Bone marrow aspirate smear:
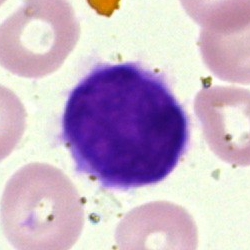 Impression — lymphocyte.